Bone marrow aspirate smear; image size 250×250: 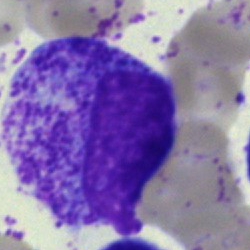 Morphology consistent with a myelocyte.